Bone marrow aspirate smear:
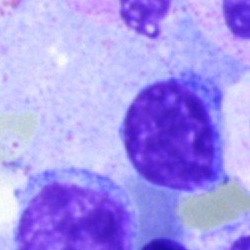Specimen: bone marrow smear.
Morphological class: lymphocyte.